Bone marrow smear.
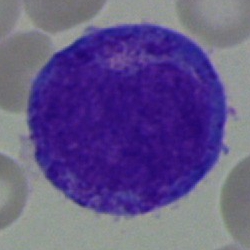

Showing a progranulocyte.